Bone marrow aspirate smear. 40× oil immersion
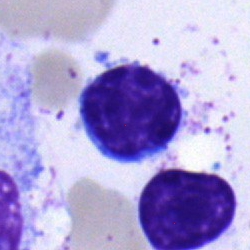Cell — lymphocyte.